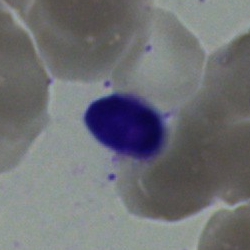 Specimen: bone marrow aspirate smear.
Morphological class: lymphocyte.